Bone marrow smear:
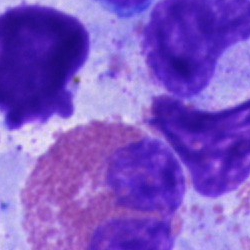

Q: What type of cell is this?
A: This is an eosinophil.